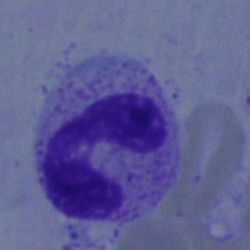 Specimen: bone marrow smear.
Cell type: band-form neutrophil.
Lineage: myeloid.